250 by 250 pixels. Bone marrow aspirate smear. Brightfield microscopy, 40× oil immersion:
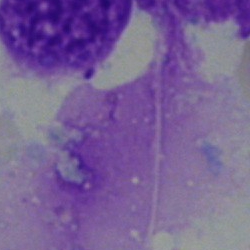 The morphological class is artefact.